Bone marrow smear
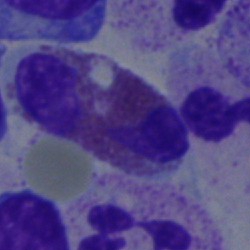

Morphological class = eosinophilic granulocyte.